Bone marrow aspirate smear. May-Grünwald-Giemsa stain — 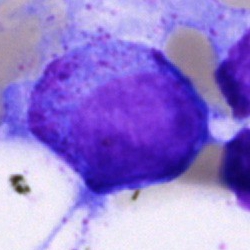Cell type: progranulocyte.